Pappenheim-stained · bone marrow aspirate smear · 250×250: 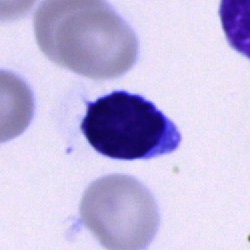 Showing a lymphocyte.